Bone marrow aspirate smear
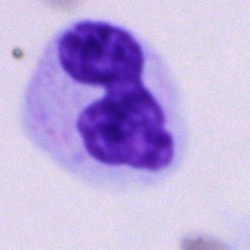 Cell at the center identified as a neutrophil (segmented).